Bone marrow aspirate smear
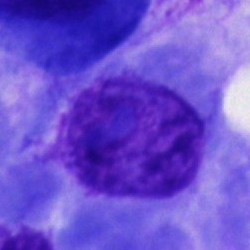 {"cell_type": "cell not matching the other categories"}